Bone marrow aspirate smear: 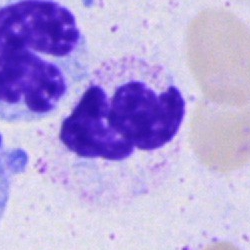Specimen: bone marrow aspirate smear.
Classification: neutrophil (segmented).
Lineage: myeloid.